Bone marrow aspirate smear:
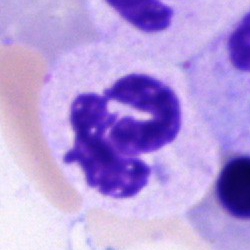

Polymorphonuclear neutrophil.